Peripheral blood smear.
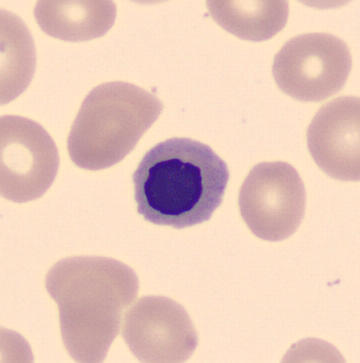

Impression → normoblast.